250 by 250 pixels. Bone marrow smear. Cropped around one cell — 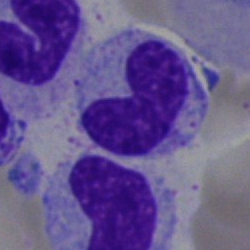Showing a stab cell.